Peripheral blood smear. 400 by 400 pixels — 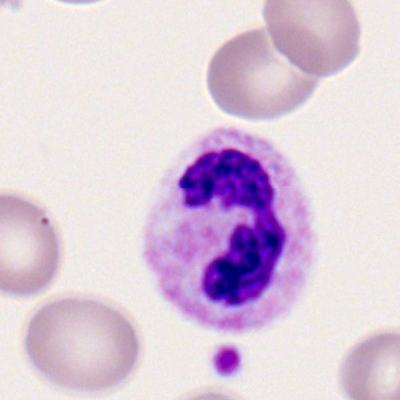 Impression — segmented neutrophil.